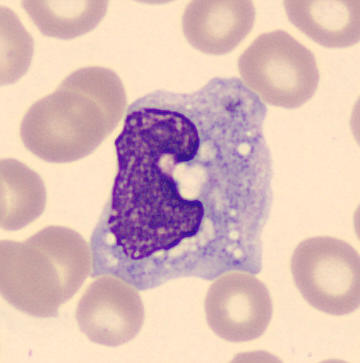Preparation: Peripheral blood film.

A monocyte.